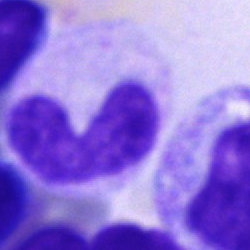

Cell: band neutrophil.